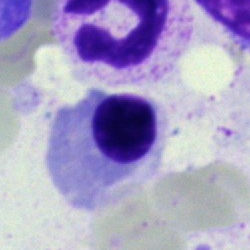

A nucleated red blood cell.